Bone marrow aspirate smear · 40× objective, oil immersion — 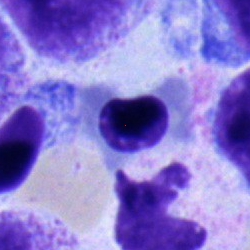 This is an erythroblast.